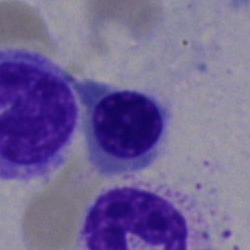

Specimen: bone marrow aspirate smear.
Cell type: erythroblast.